Bone marrow smear.
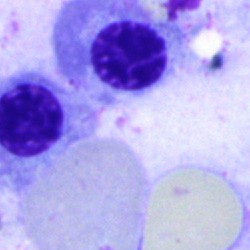Morphology consistent with a nucleated red blood cell.